Bone marrow aspirate smear:
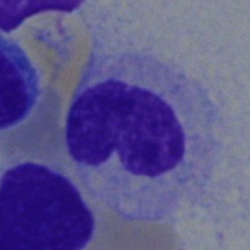 Cell at the center identified as a band-form neutrophil.